Image size 250×250. Bone marrow aspirate smear — 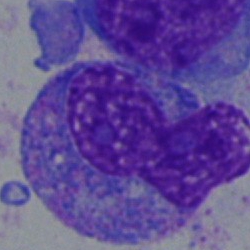Q: Identify the cell.
A: This is a blast.